Bone marrow smear; image size 250×250 — 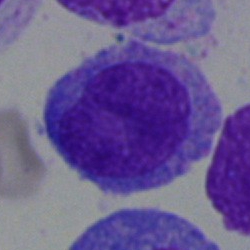 Specimen: bone marrow aspirate smear.
Morphological class: blast.